Bone marrow aspirate smear
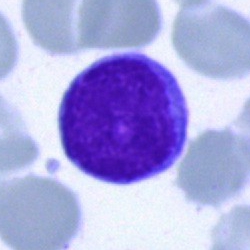
Specimen: bone marrow aspirate smear.
Cell: lymphocyte.